Peripheral blood smear — 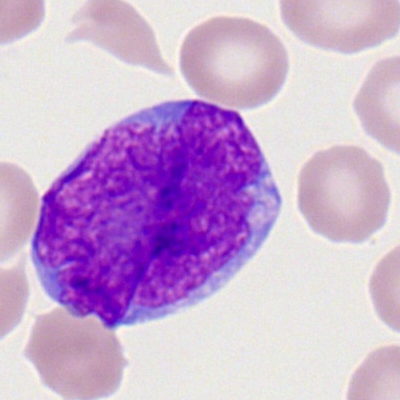

The classification is myeloblast.